Bone marrow smear.
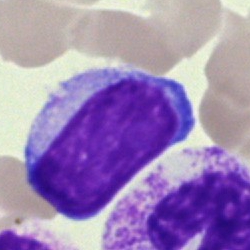A lymphocyte.